Bone marrow smear.
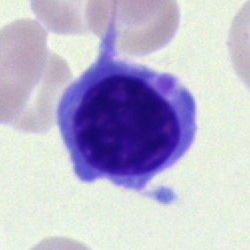

Impression — nucleated red blood cell.